Peripheral blood smear — 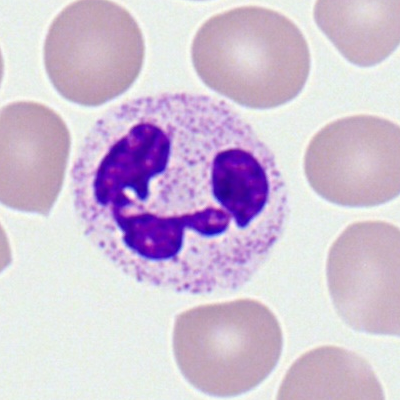

The cell shown is a segmented neutrophil.